Bone marrow smear — 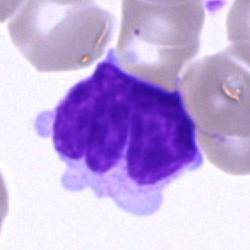
Q: What cell is this?
A: Lymphocyte.